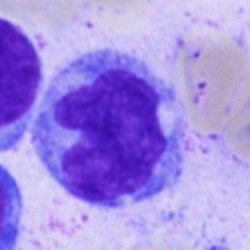
Morphological class = monocyte.